Bone marrow aspirate smear
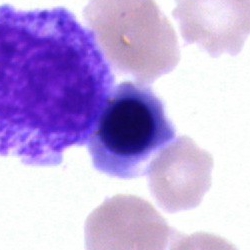 Morphology consistent with a normoblast.